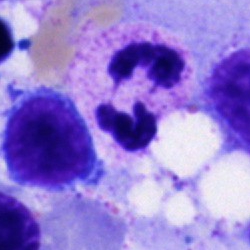
Q: Which cell type is shown here?
A: This is a polymorphonuclear neutrophil.